Bone marrow smear
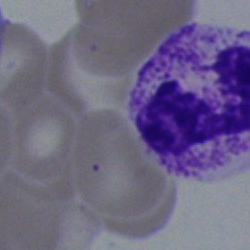
Specimen: bone marrow aspirate smear.
Cell: segmented neutrophil.